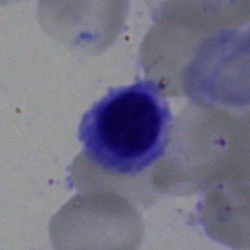Q: What is the morphological classification of this cell?
A: An erythroblast.